Bone marrow aspirate smear: 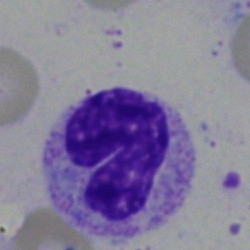Q: What type of cell is this?
A: A neutrophil (band).